Bone marrow smear
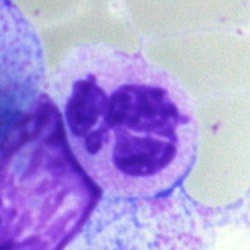A segmented neutrophil.